Peripheral blood film.
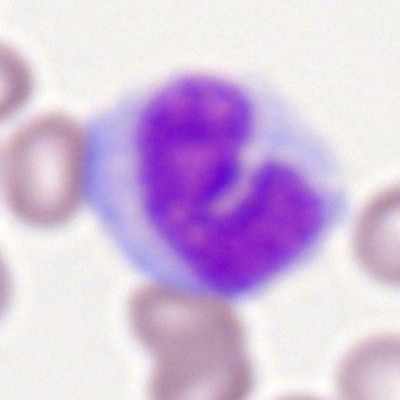 Specimen: peripheral blood smear.
Morphological class: monocyte.
Lineage: myeloid.